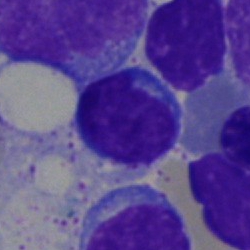
Morphological class: lymphocyte.